Bone marrow aspirate smear · field centered on one cell — 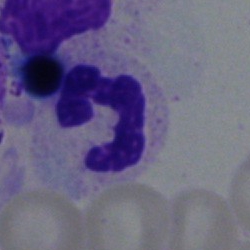

The cell shown is a polymorphonuclear neutrophil.